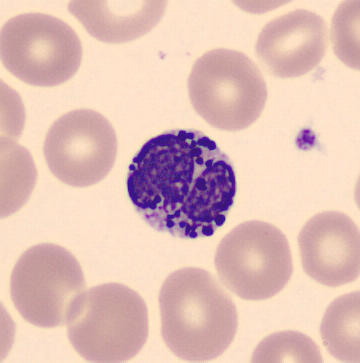 Cell — basophil.
Peripheral blood film · imaged on a CellaVision DM96 analyser.